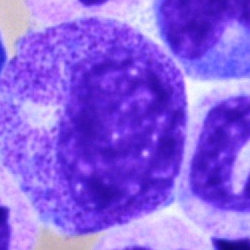
Q: Which cell type is shown here?
A: Promyelocyte.